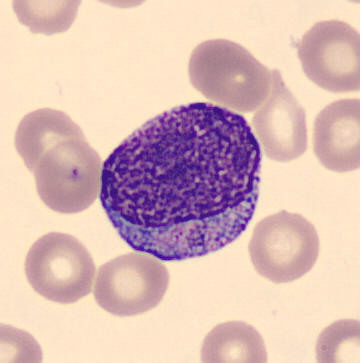A promyelocyte. Peripheral blood film.